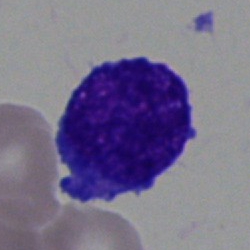Q: What is shown here?
A: This is a blast cell.